Bone marrow aspirate smear · image size 250×250
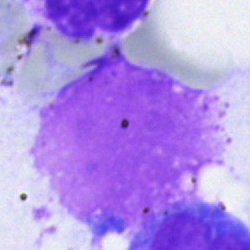 The cell is artefact.